Image size 250×250 · bone marrow aspirate smear:
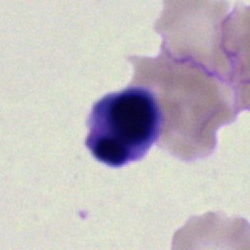 An artifact.